Bone marrow aspirate smear — 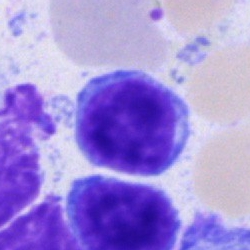
{"cell_type": "lymphocyte", "lineage": "lymphoid"}